Bone marrow smear: 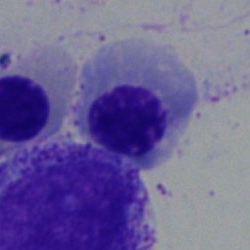
Erythroblast.